Bone marrow aspirate smear.
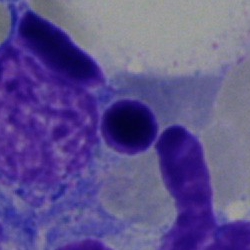
Q: What is the morphological classification of this cell?
A: This is a nucleated red blood cell.